Single-cell crop. 40× oil immersion. Bone marrow smear: 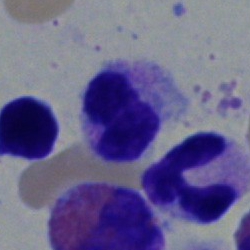
Specimen: bone marrow smear.
Morphological class: metamyelocyte.
Lineage: myeloid.